Pappenheim-stained · bone marrow aspirate smear
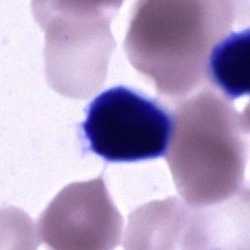

{"cell_type": "unidentifiable cell"}